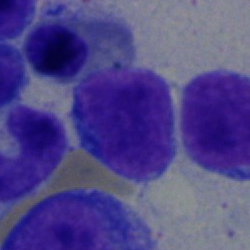
Cell type: lymphocyte.